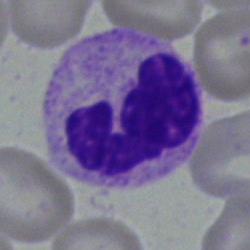
Impression → polymorphonuclear neutrophil.